Imaged on a CellaVision DM96 analyser; May Grünwald-Giemsa stain; peripheral blood smear: 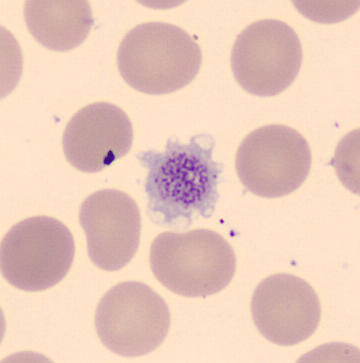

Showing a thrombocyte.